Bone marrow aspirate smear:
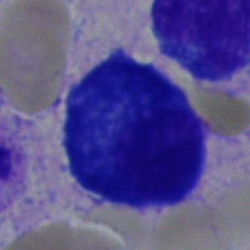
Showing a plasma cell.